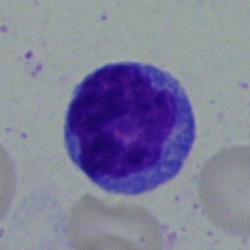 Cell type: blast.